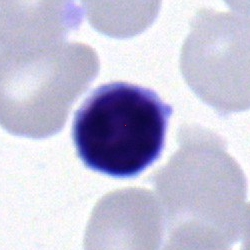
Specimen: bone marrow aspirate smear.
Classification: lymphocyte.